Bone marrow smear — 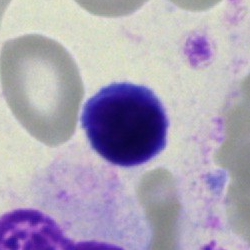 Showing a lymphocyte.